May-Grünwald-Giemsa/Pappenheim stain. Cell of interest centered in the field. Bone marrow smear.
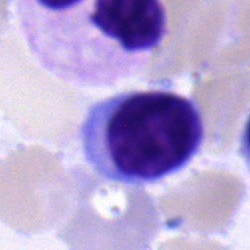
Impression → lymphocyte.